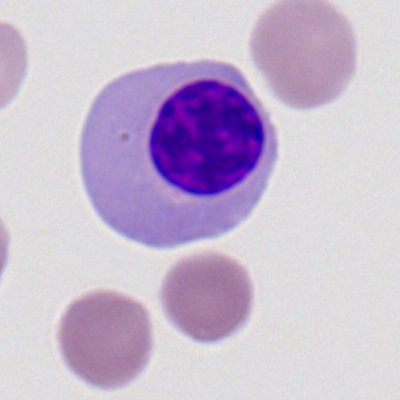A nucleated red cell on a peripheral blood smear.